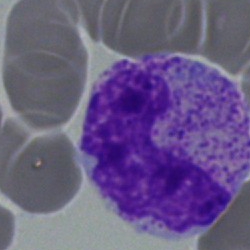

Q: Which cell type is shown here?
A: This is a neutrophil (band).